Bone marrow smear; 250×250 px; brightfield, 40× oil-immersion objective:
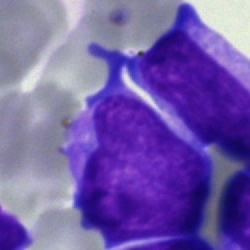 Classification — blast.